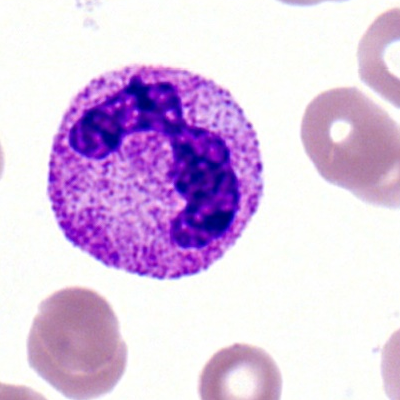Classification — neutrophil (segmented).